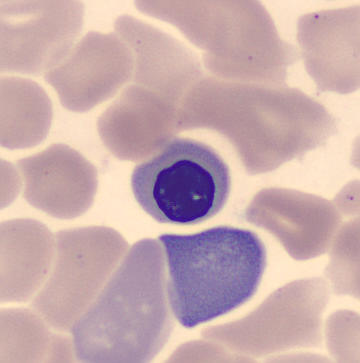 Cell type: nucleated red cell.
Image: Peripheral blood smear.